Bone marrow aspirate smear; image size 250×250
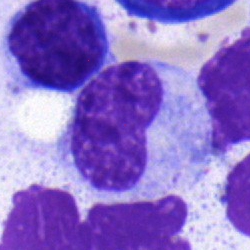

The cell type is metamyelocyte.